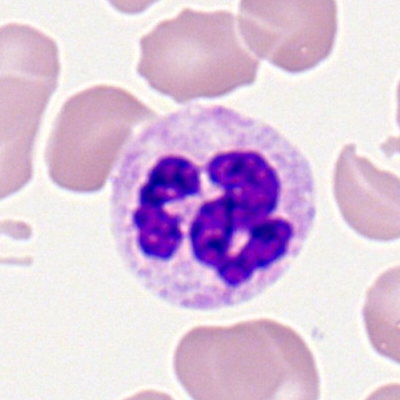Classification = neutrophil (segmented).